Bone marrow aspirate smear. 250 by 250 pixels
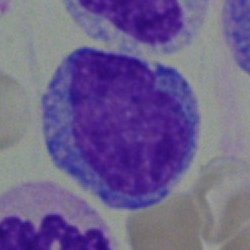
Showing a blast.